Bone marrow aspirate smear.
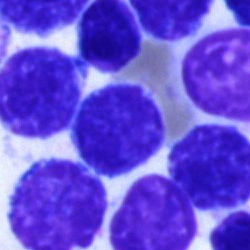
Morphological class — lymphocyte.